Bone marrow smear:
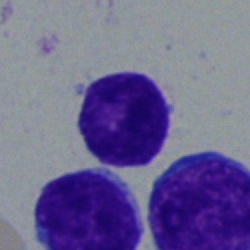

Cell — blast.